Peripheral blood smear — 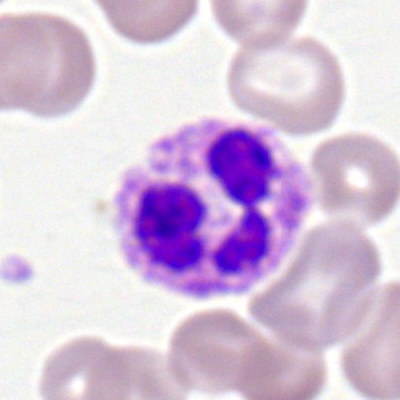
Q: What is the morphological classification of this cell?
A: Polymorphonuclear neutrophil.